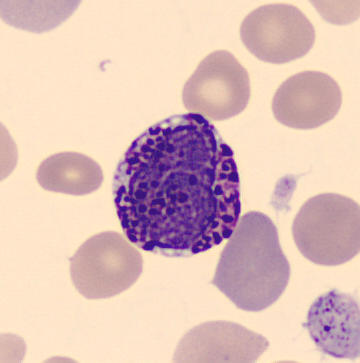

Cell = basophilic granulocyte.